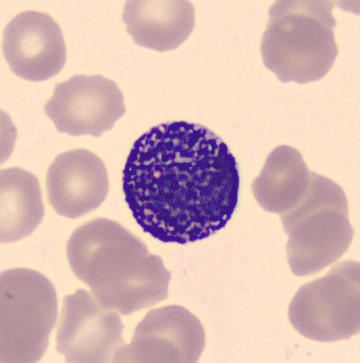

Peripheral blood film, cell at the center — basophilic granulocyte.